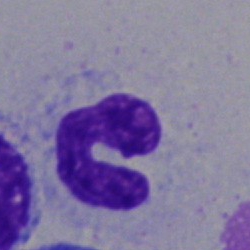

The morphological class is segmented neutrophil.